Bone marrow aspirate smear.
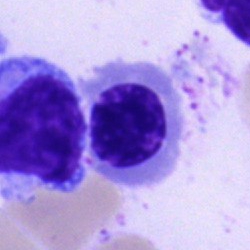

Q: What is shown here?
A: Nucleated red blood cell.